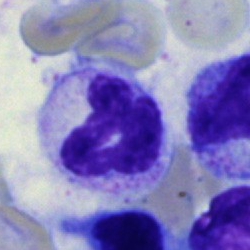 The cell shown is a band neutrophil.